Bone marrow aspirate smear:
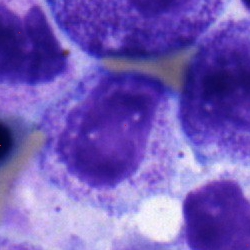
Metamyelocyte.